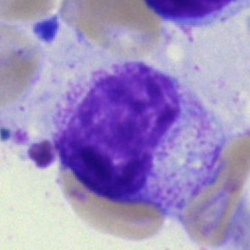A metamyelocyte on a bone marrow smear.